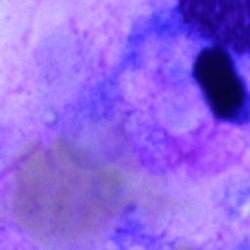
Morphology consistent with an artefact.